Peripheral blood film
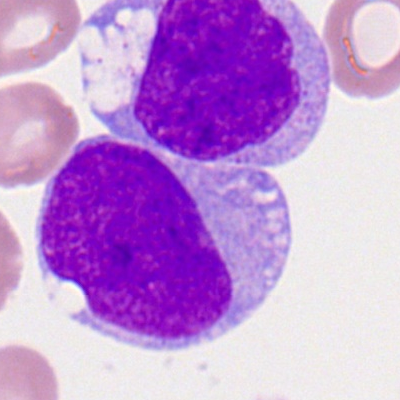{"cell_type": "myeloblast", "lineage": "myeloid"}